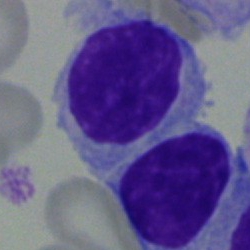 Lymphocyte.